Bone marrow smear · image size 250×250: 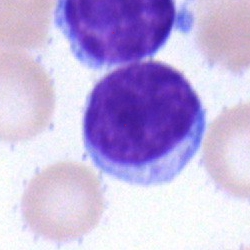

Q: Which cell type is shown here?
A: Lymphocyte.